Image size 250×250 · bone marrow aspirate smear
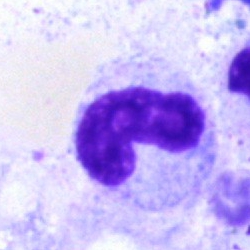

Q: Identify the cell.
A: A band neutrophil.